Field centered on one cell · MGG-stained · bone marrow aspirate smear: 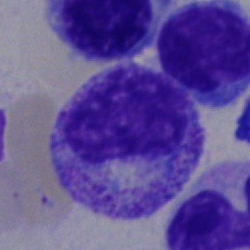Showing a myelocyte.